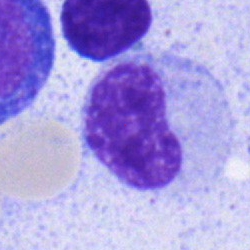
This is a metamyelocyte.